Bone marrow smear — 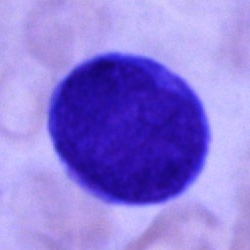
Q: What is the morphological classification of this cell?
A: This is a blast.